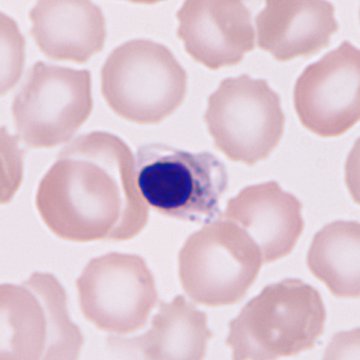 Q: What is shown here?
A: Nucleated red blood cell.